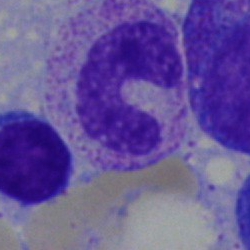

Single-cell crop from a bone marrow smear: band neutrophil.